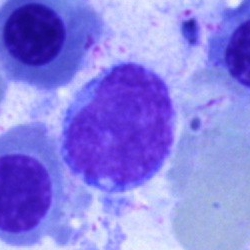
Q: What is the morphological classification of this cell?
A: Lymphocyte.